250 by 250 pixels · bone marrow smear
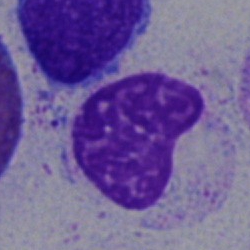

Cell at the center identified as a metamyelocyte.